May-Grünwald-Giemsa stain; 250 by 250 pixels; bone marrow smear:
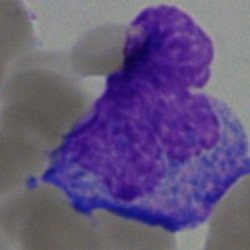

Impression → blast.